Bone marrow aspirate smear — 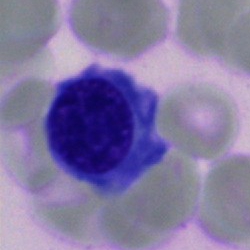{"cell_type": "normoblast", "lineage": "erythroid"}